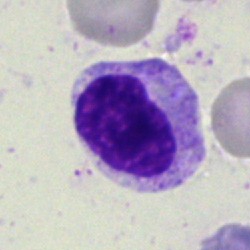A myelocyte on a bone marrow smear.